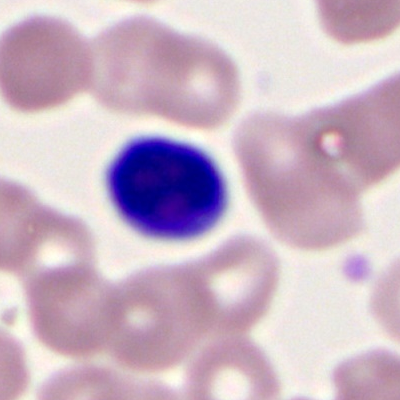

Q: What type of cell is this?
A: It is a typical lymphocyte.